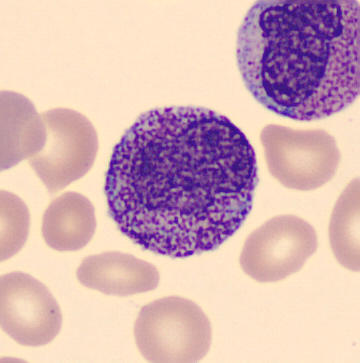

Cell type: progranulocyte. Preparation: 360×363 px · single-cell crop · peripheral blood smear.